250 by 250 pixels · bone marrow smear
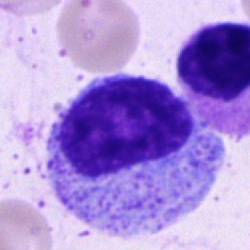Progranulocyte.